Peripheral blood smear. 100× oil immersion. Cell of interest centered in the field:
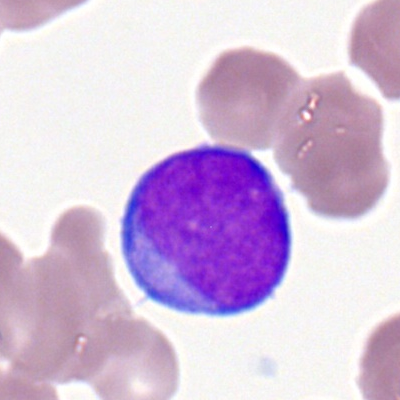Impression — myeloid blast.